Bone marrow aspirate smear:
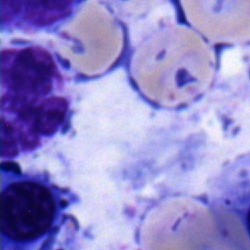

Specimen: bone marrow smear.
Classification: polymorphonuclear neutrophil.
Lineage: myeloid.